May-Grünwald-Giemsa/Pappenheim stain; 40× oil immersion; bone marrow smear: 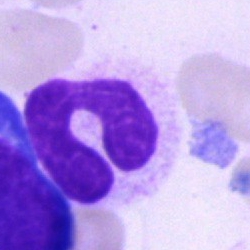

Specimen: bone marrow smear.
Morphological class: band-form neutrophil.